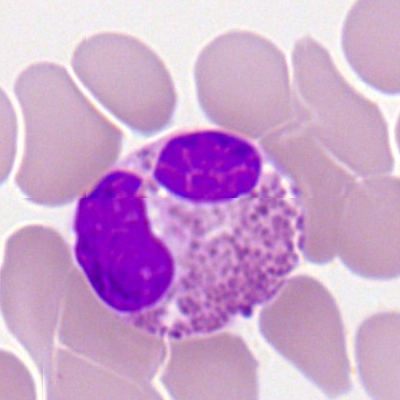Specimen: peripheral blood film.
Classification: eosinophil.